Bone marrow aspirate smear: 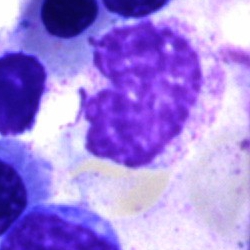Specimen: bone marrow smear.
Cell: metamyelocyte.
Lineage: myeloid.